Peripheral blood film.
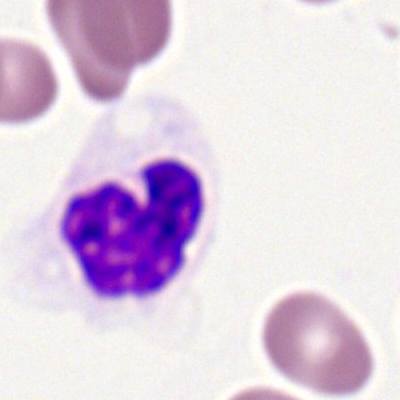

Cell at the center identified as a segmented neutrophil.